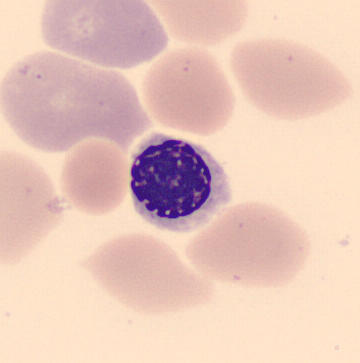

Image: 360×363. Peripheral blood smear. Cell type = erythroblast.